Bone marrow aspirate smear.
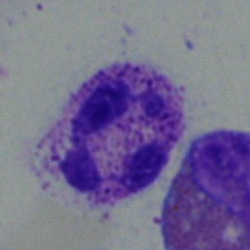

{"cell_type": "neutrophil (segmented)"}